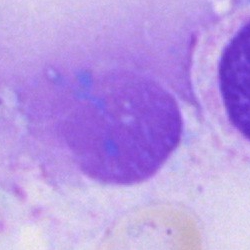Single-cell crop from a bone marrow smear: artifact.